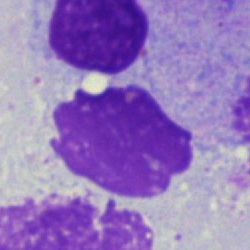Specimen: bone marrow aspirate smear.
Cell type: artefact.